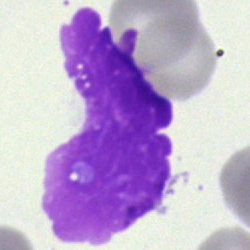The cell shown is an artifact.